Bone marrow aspirate smear: 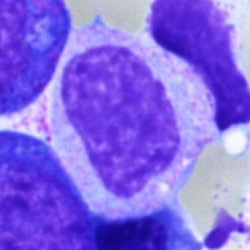Myelocyte.